Single-cell crop · bone marrow aspirate smear — 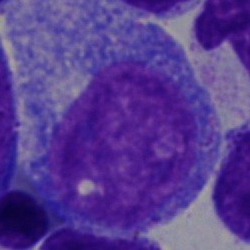

{"cell_type": "progranulocyte"}